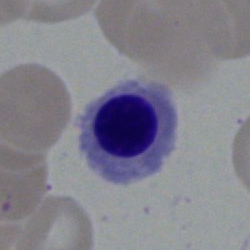

Impression → nucleated red blood cell.